MGG-stained; bone marrow smear — 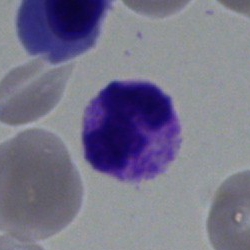
Classification: neutrophil (segmented).